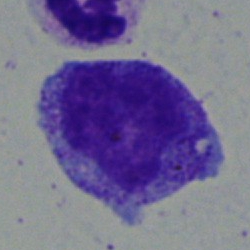
A myelocyte.